40× objective, oil immersion. Bone marrow aspirate smear.
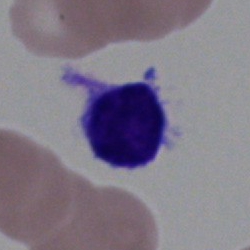

Cell = lymphocyte.